Bone marrow smear.
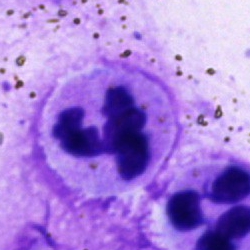
Polymorphonuclear neutrophil.